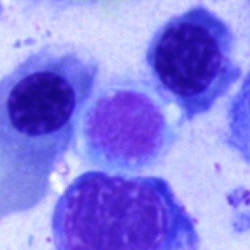
Bone marrow aspirate smear, cell at the center — nucleated red cell.